40× oil immersion; bone marrow smear: 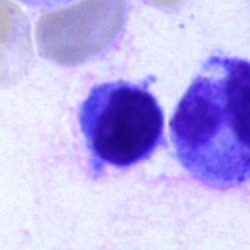

This is a lymphocyte.